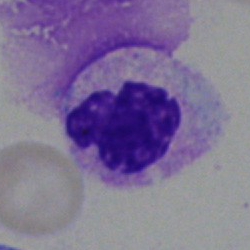

Q: Which cell type is shown here?
A: It is a segmented neutrophil.